Bone marrow smear — 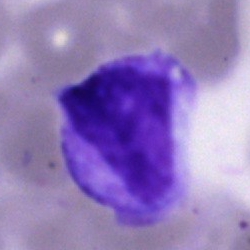

Impression — unidentifiable cell.